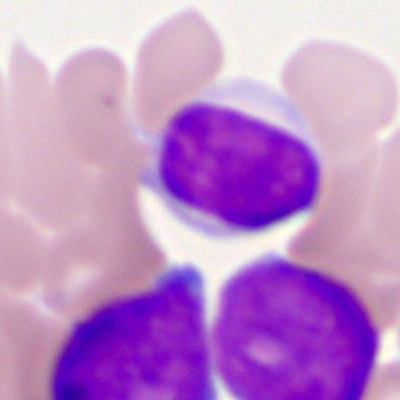

Cell: lymphocyte.